Bone marrow aspirate smear. May-Grünwald-Giemsa/Pappenheim stain: 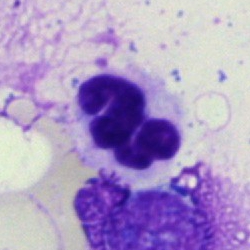
Morphological class: polymorphonuclear neutrophil.